Bone marrow aspirate smear:
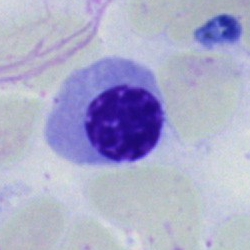
Cell type = nucleated red cell.